Bone marrow aspirate smear · brightfield microscopy, 40× oil immersion:
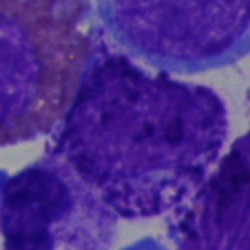

Impression — basophil.